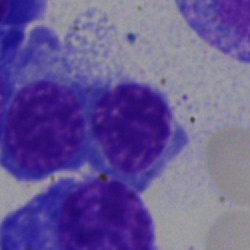 Bone marrow aspirate smear, cell at the center — erythroblast.